Field centered on one cell. Bone marrow aspirate smear
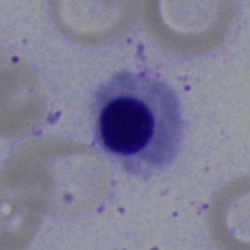

Specimen: bone marrow smear.
Cell type: erythroblast.
Lineage: erythroid.